Bone marrow smear. 40× oil immersion. May-Grünwald-Giemsa stain:
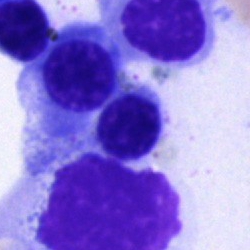 Q: What is the morphological classification of this cell?
A: A nucleated red cell.